Bone marrow smear:
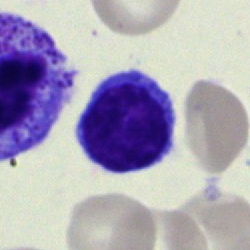
Impression — lymphocyte.